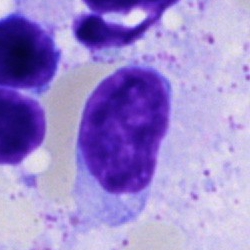 Specimen: bone marrow smear.
Cell: lymphocyte.
Lineage: lymphoid.